Pappenheim-stained · bone marrow smear:
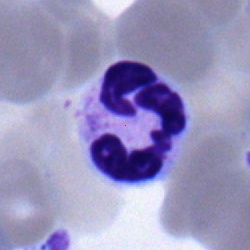Q: What is shown here?
A: Neutrophil (segmented).